Bone marrow smear:
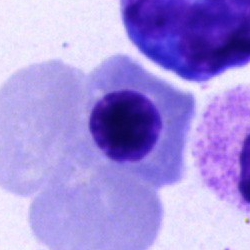
Showing an erythroblast.